Single-cell crop. Bone marrow aspirate smear:
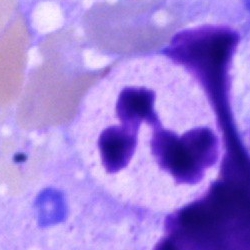Classification = segmented neutrophil.